Bone marrow smear:
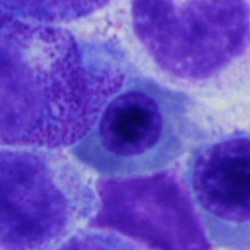Cell type = erythroblast.